Bone marrow aspirate smear — 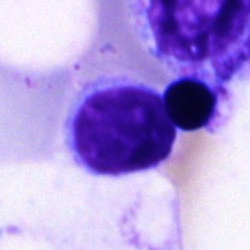 Lymphocyte.